Bone marrow aspirate smear — 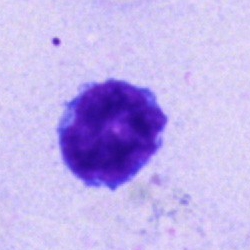 Specimen: bone marrow smear.
Cell type: lymphocyte.
Lineage: lymphoid.